400×400 px · peripheral blood smear — 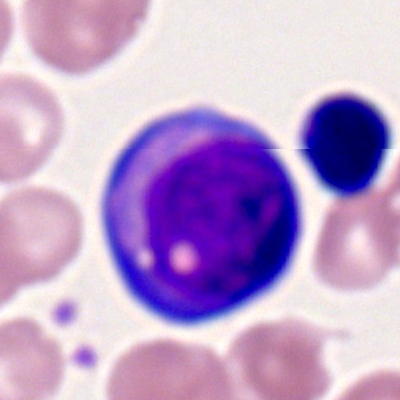
Q: What cell is this?
A: A myeloid blast.